Bone marrow smear.
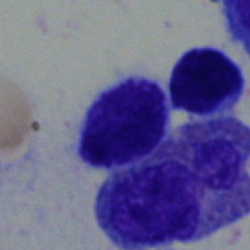Specimen: bone marrow aspirate smear.
Cell type: lymphocyte.